Cropped around one cell · peripheral blood film.
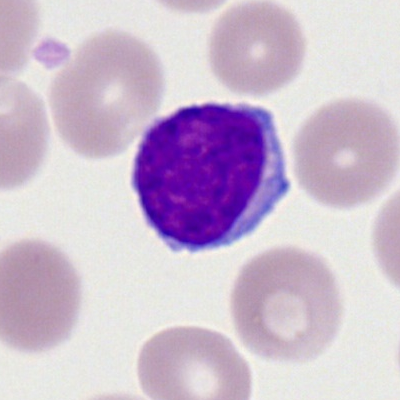
Morphology — lymphocyte.